250×250. Bone marrow aspirate smear
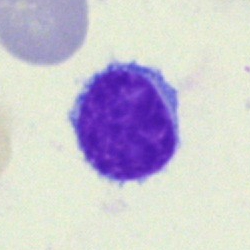 Cell = lymphocyte.